Bone marrow aspirate smear · single-cell crop
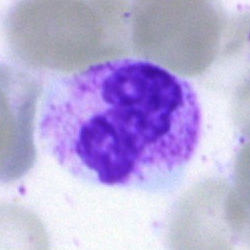 Q: What is shown here?
A: A stab cell.